Bone marrow aspirate smear:
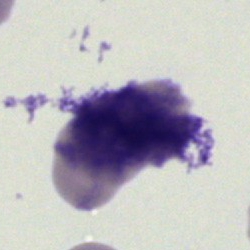Q: What is shown here?
A: This is an artefact.